Bone marrow aspirate smear:
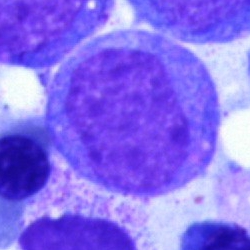
Classification: blast cell.